Bone marrow aspirate smear; 40× objective, oil immersion: 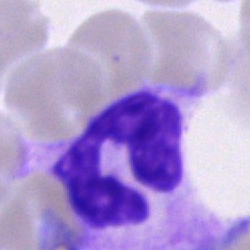
Showing a polymorphonuclear neutrophil.